40× oil immersion; bone marrow aspirate smear; MGG-stained:
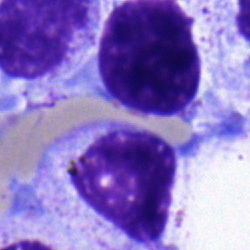
Q: What cell is this?
A: This is a myelocyte.